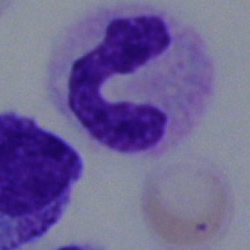 A stab cell.